Bone marrow smear · field centered on one cell: 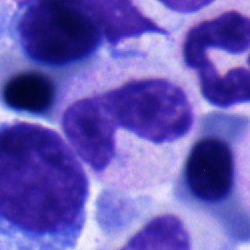

This is a band neutrophil.